Bone marrow aspirate smear — 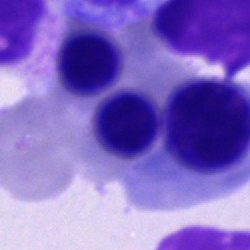Q: What is the morphological classification of this cell?
A: A normoblast.